Bone marrow aspirate smear
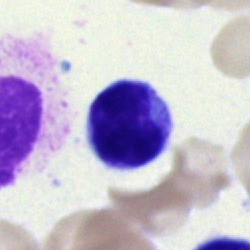Morphology — lymphocyte.